Bone marrow aspirate smear — 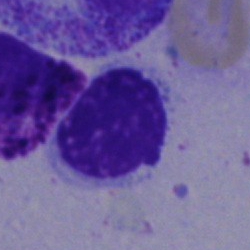This is a lymphocyte.